Bone marrow aspirate smear: 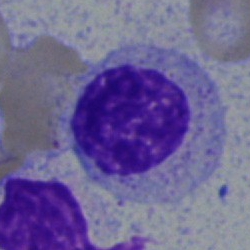

Classification — myelocyte.